Bone marrow smear. Image size 250×250
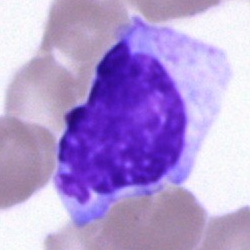Morphology consistent with an artifact.